Bone marrow aspirate smear; cell of interest centered in the field; 40× oil immersion:
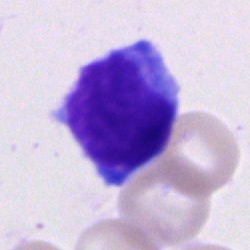The cell type is lymphocyte.